40× oil immersion. 250 by 250 pixels. Bone marrow aspirate smear.
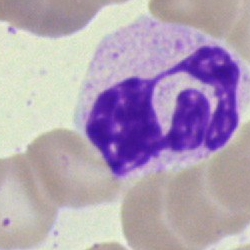Morphology → neutrophil (segmented).